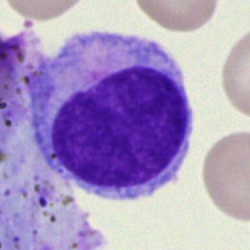
Specimen: bone marrow smear.
Cell: hairy cell.
Lineage: lymphoid.